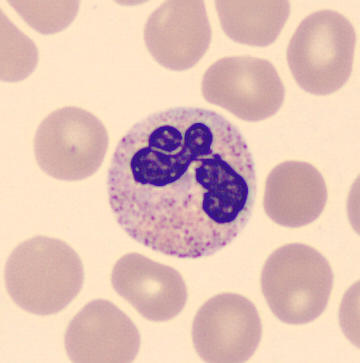

{"cell_type": "polymorphonuclear neutrophil"}